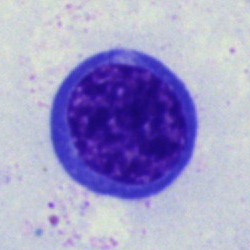 Q: What cell is this?
A: It is an erythroblast.